250 by 250 pixels; bone marrow smear.
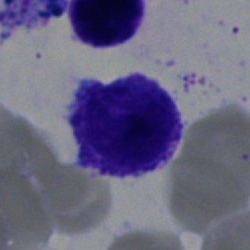

Q: What is shown here?
A: This is an artifact.